Bone marrow smear · Pappenheim-stained · 250×250 — 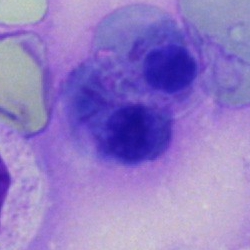

Morphological class: artifact.